Cropped around one cell · MGG-stained · bone marrow smear:
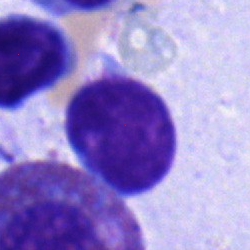 The morphological class is lymphocyte.